Bone marrow smear: 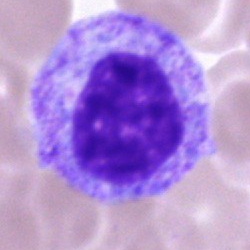

The classification is promyelocyte.